Cell of interest centered in the field. Bone marrow smear. May-Grünwald-Giemsa/Pappenheim stain:
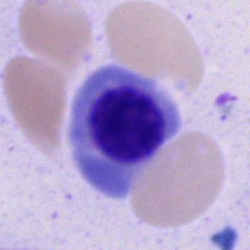
This is a nucleated red cell.